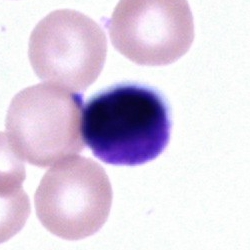
Cell type — artifact.